Bone marrow aspirate smear
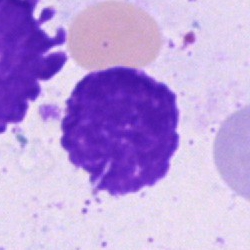
An artifact.